Bone marrow aspirate smear.
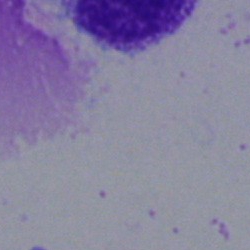

Classification = artifact.